Bone marrow smear; May-Grünwald-Giemsa stain
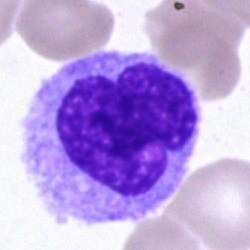

Specimen: bone marrow aspirate smear.
Morphological class: monocyte.
Lineage: myeloid.